Peripheral blood film — 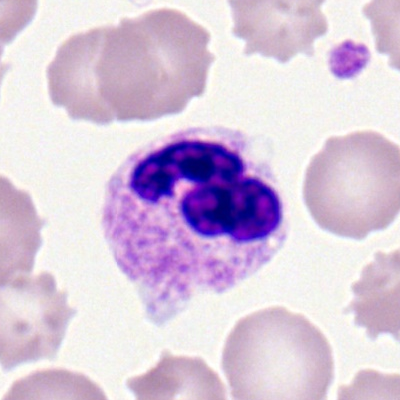
Cell at the center identified as a polymorphonuclear neutrophil.